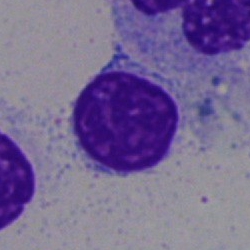
Impression — lymphocyte.